Bone marrow aspirate smear
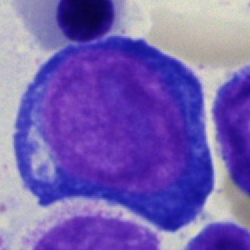
The cell shown is a proerythroblast.